Bone marrow aspirate smear.
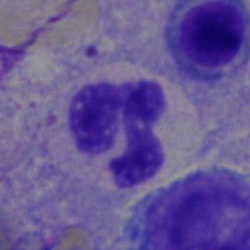Showing a segmented neutrophil.